May-Grünwald-Giemsa/Pappenheim stain; bone marrow smear.
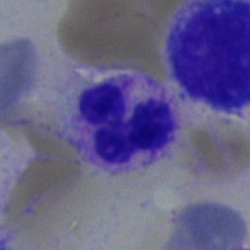 Classification: polymorphonuclear neutrophil.